Bone marrow aspirate smear: 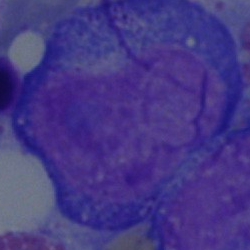 Morphology consistent with a progranulocyte.